Bone marrow smear — 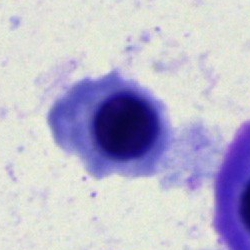
Classification = nucleated red cell.